Bone marrow smear.
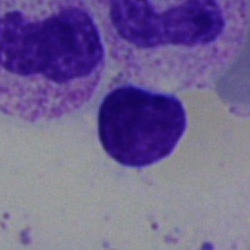Q: What cell is this?
A: This is a lymphocyte.